Field centered on one cell · bone marrow aspirate smear · Pappenheim-stained.
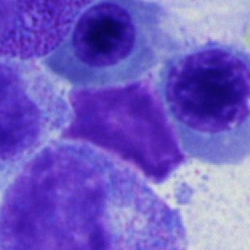
The classification is unidentifiable cell.